Bone marrow smear — 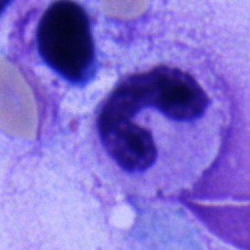

Specimen: bone marrow aspirate smear.
Classification: polymorphonuclear neutrophil.
Lineage: myeloid.